Bone marrow smear.
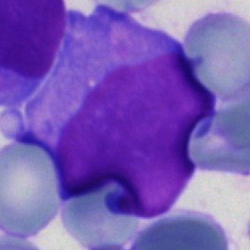

Q: Which cell type is shown here?
A: Blast.